Peripheral blood smear — 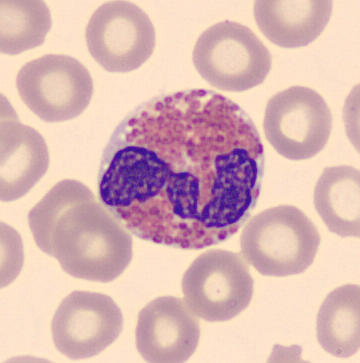
{"cell_type": "eosinophil"}